Bone marrow aspirate smear — 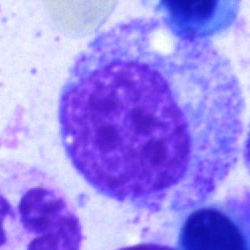

Q: Identify the cell.
A: Myelocyte.